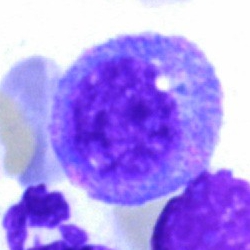
Cell at the center identified as a promyelocyte.